Image size 250×250. Bone marrow aspirate smear
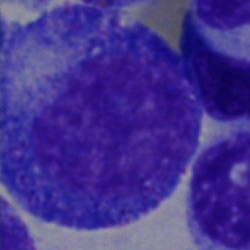Q: Identify the cell.
A: It is a progranulocyte.